Bone marrow aspirate smear
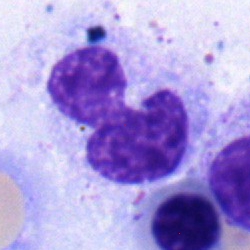
Classification — monocyte.